Bone marrow smear — 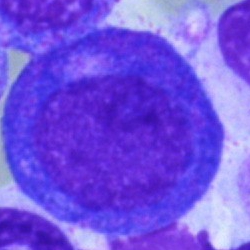Specimen: bone marrow aspirate smear.
Classification: progranulocyte.
Lineage: myeloid.